Bone marrow smear — 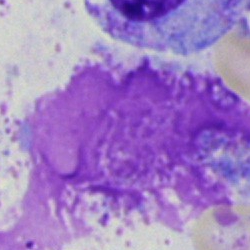
Specimen: bone marrow smear.
Cell: artifact.